Bone marrow smear; 250 by 250 pixels — 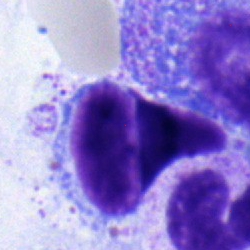
Lymphocyte.